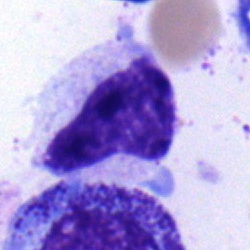
Impression → metamyelocyte.